Bone marrow smear — 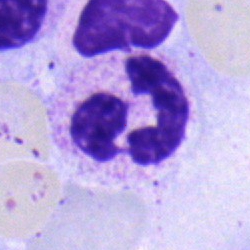 The cell type is neutrophil (segmented).